Pappenheim-stained · bone marrow aspirate smear · 250×250 px
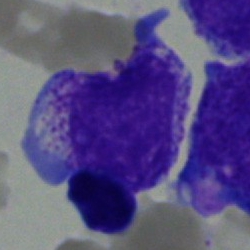

This is a progranulocyte.